Single-cell crop · bone marrow smear: 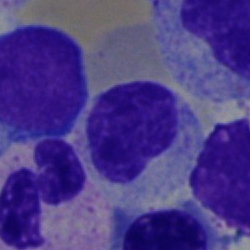Morphological class = plasmacyte.